Bone marrow smear — 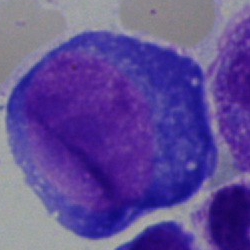

Morphology consistent with a pronormoblast.